Cell of interest centered in the field. Peripheral blood smear: 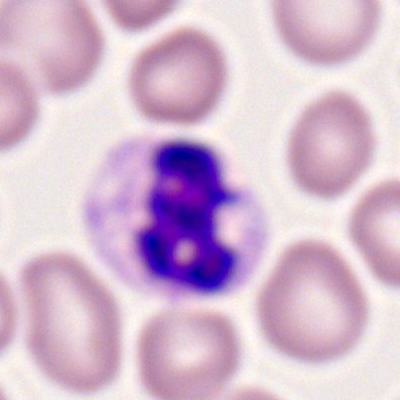

Cell — neutrophil (segmented).